40× oil immersion. Bone marrow smear: 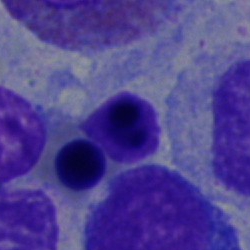
A normoblast.